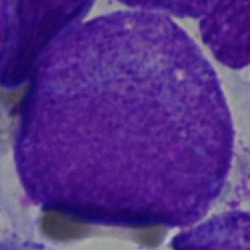
Morphological class — blast cell.